40× objective, oil immersion; bone marrow aspirate smear: 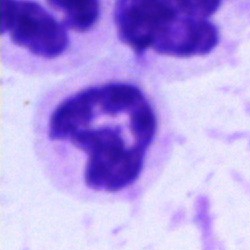 Cell = neutrophil (segmented).